Bone marrow smear — 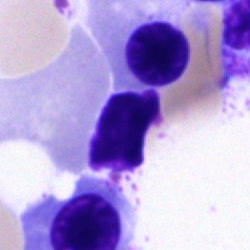 Showing a normoblast.